Cell of interest centered in the field. Bone marrow aspirate smear. 250 by 250 pixels — 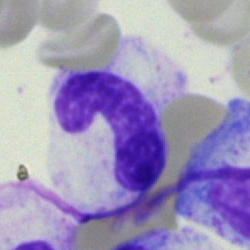Cell = neutrophil (band).